Bone marrow aspirate smear.
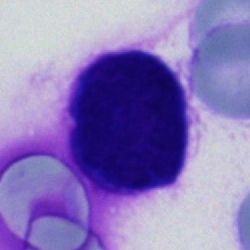 Cell = unidentifiable cell.